Bone marrow smear.
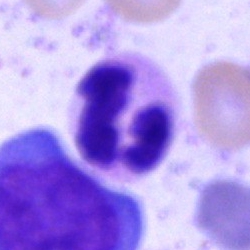 The cell shown is a segmented neutrophil.